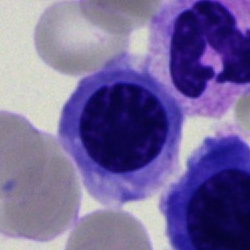 Specimen: bone marrow aspirate smear.
Cell type: normoblast.